Cropped around one cell · 250×250 px · bone marrow aspirate smear: 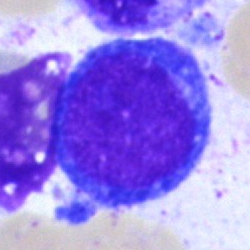 Proerythroblast.